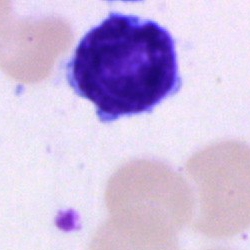 Q: What is the morphological classification of this cell?
A: Lymphocyte.